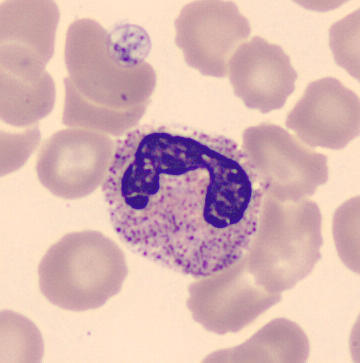
A segmented neutrophil.
Peripheral blood smear.